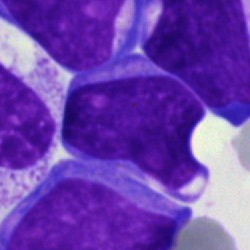

Morphological class = blast.